Bone marrow smear:
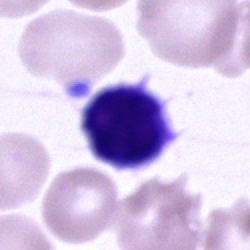

The classification is unidentifiable cell.